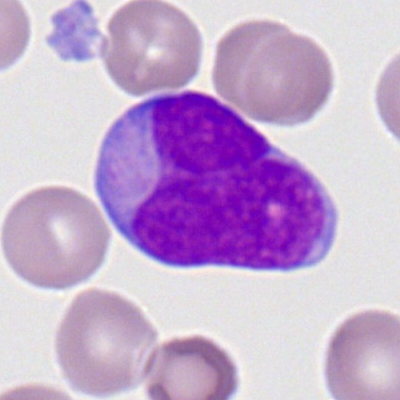

{"cell_type": "myeloblast", "lineage": "myeloid"}